Brightfield, 40× oil-immersion objective; bone marrow aspirate smear; cell of interest centered in the field.
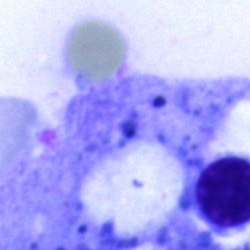
Specimen: bone marrow smear.
Cell type: artefact.